Peripheral blood film. 100× objective, oil immersion. Romanowsky stain.
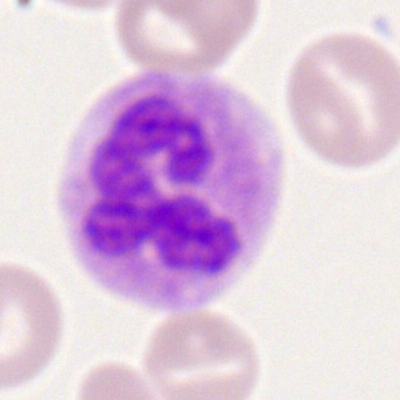

Classification — segmented neutrophil.